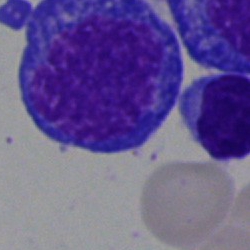 Morphological class — nucleated red blood cell.